Bone marrow smear — 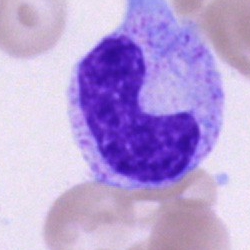 Specimen: bone marrow smear.
Classification: band-form neutrophil.
Lineage: myeloid.